Single-cell crop · bone marrow aspirate smear · image size 250×250
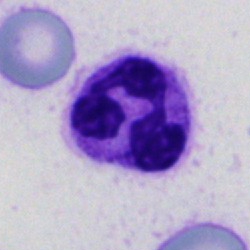 The cell is polymorphonuclear neutrophil.